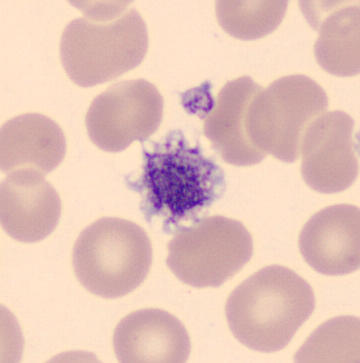Preparation: Peripheral blood film.
Showing a platelet.